40× oil immersion · bone marrow smear
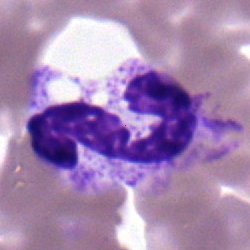

Morphology — segmented neutrophil.